Bone marrow aspirate smear — 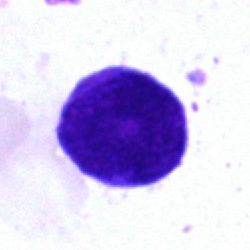

The classification is blast.